Bone marrow smear
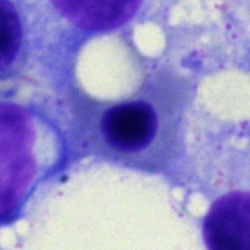

Specimen: bone marrow aspirate smear.
Cell: nucleated red cell.
Lineage: erythroid.